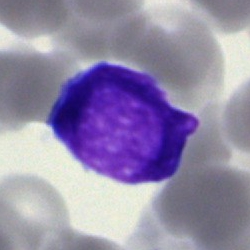
Morphology — blast.